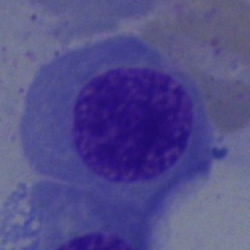An erythroblast on a bone marrow smear.